Peripheral blood smear
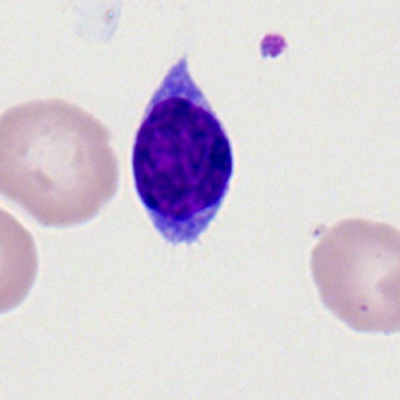

The cell type is lymphocyte.